Bone marrow aspirate smear; brightfield, 40× oil-immersion objective: 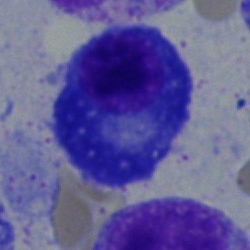
Morphological class: plasmacyte.